Brightfield microscopy, 40× oil immersion; field centered on one cell; bone marrow smear.
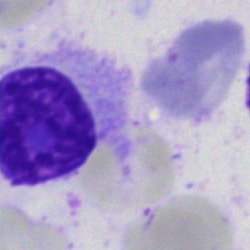{"cell_type": "artefact"}